Bone marrow aspirate smear: 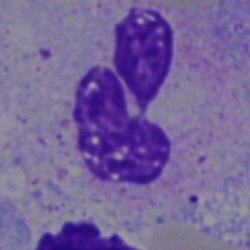 A polymorphonuclear neutrophil.